Pappenheim-stained · bone marrow aspirate smear
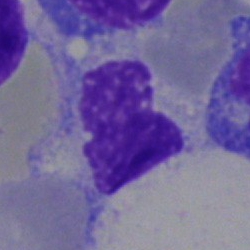Impression → artefact.